MGG-stained. Bone marrow smear. Single-cell crop.
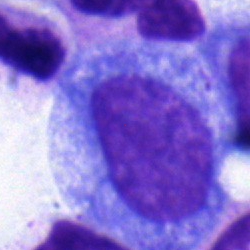

Q: What cell is this?
A: A promyelocyte.